Bone marrow smear: 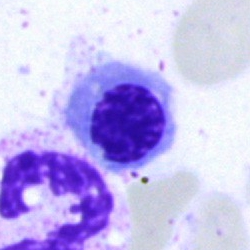Morphology consistent with a nucleated red cell.